Bone marrow aspirate smear.
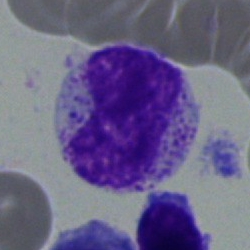

Cell type — metamyelocyte.